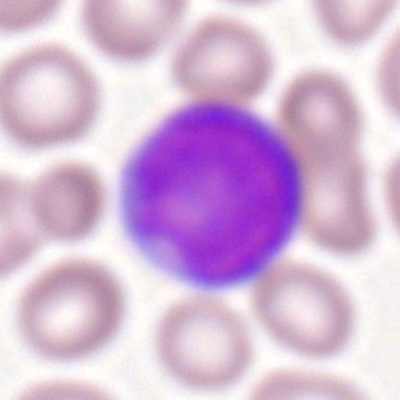 Cell at the center identified as a myeloblast.